Bone marrow smear — 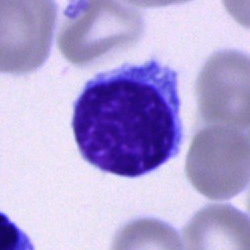
Morphological class — lymphocyte.